Bone marrow aspirate smear:
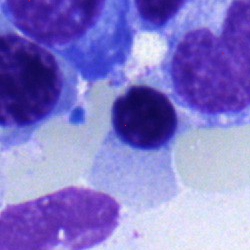

Erythroblast.